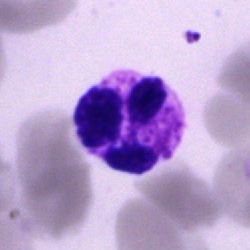A segmented neutrophil on a bone marrow smear.